Bone marrow smear · cell of interest centered in the field · May-Grünwald-Giemsa stain:
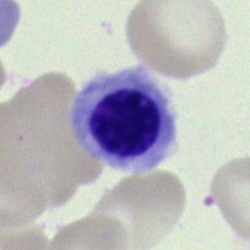

Q: Identify the cell.
A: This is an erythroblast.